Bone marrow smear. Brightfield microscopy, 40× oil immersion. Image size 250×250: 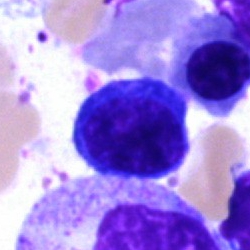Nucleated red cell.